Bone marrow smear:
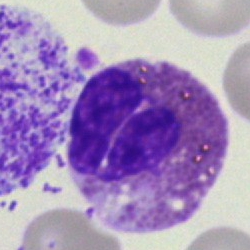Cell at the center identified as an eosinophilic granulocyte.